Bone marrow smear · cropped around one cell:
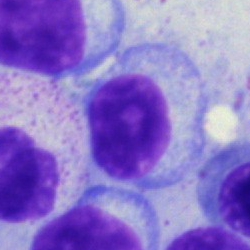
Q: What is the morphological classification of this cell?
A: Plasma cell.